Bone marrow aspirate smear; 250×250
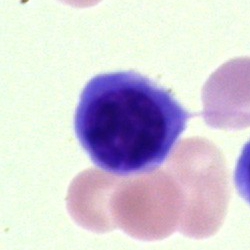

Specimen: bone marrow aspirate smear.
Cell type: erythroblast.